Image size 250×250. Bone marrow aspirate smear: 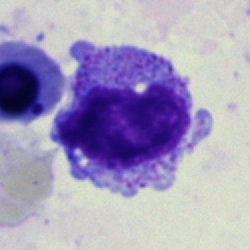

{"cell_type": "artifact"}